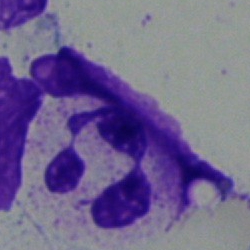

A polymorphonuclear neutrophil on a bone marrow smear.